Cropped around one cell; bone marrow smear: 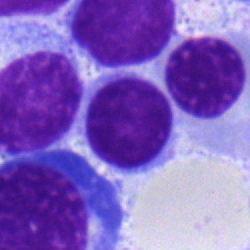Morphological class — normoblast.